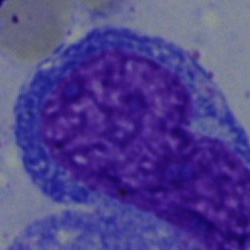
Cell type — progranulocyte.